100× oil immersion; peripheral blood film — 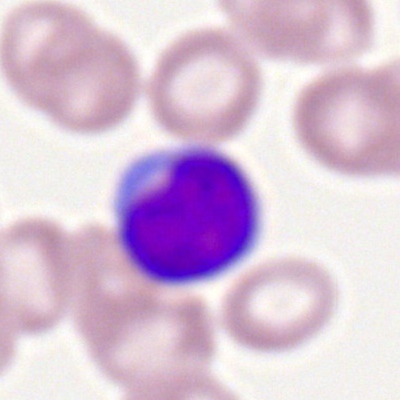Q: What cell is this?
A: Typical lymphocyte.